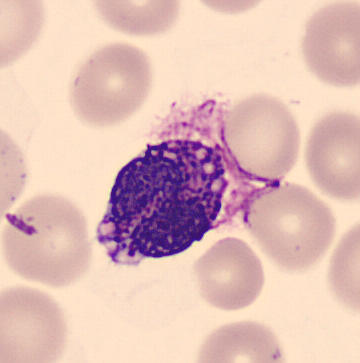 Specimen: peripheral blood film.
Cell: basophilic granulocyte.